250 by 250 pixels · bone marrow aspirate smear · 40× oil immersion
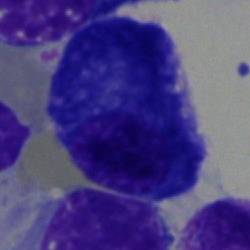
Cell type = plasma cell.